Image size 400×400 · Romanowsky-stained · peripheral blood smear
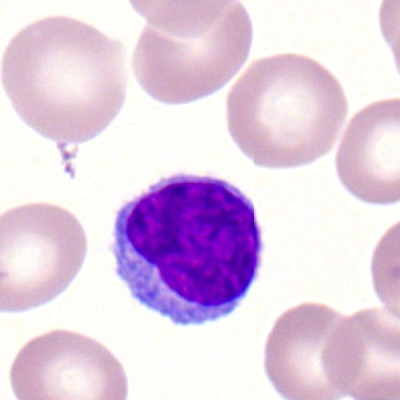

Cell — typical lymphocyte.